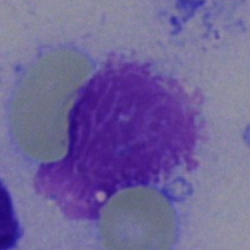Cell — artefact.